Bone marrow aspirate smear.
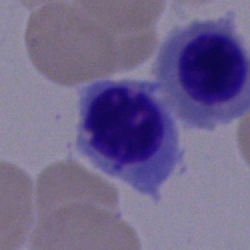 Specimen: bone marrow smear.
Classification: nucleated red cell.
Lineage: erythroid.